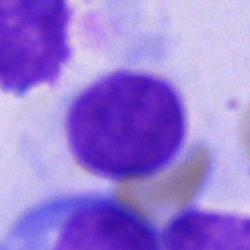 An artifact on a bone marrow smear.